MGG-stained; bone marrow aspirate smear.
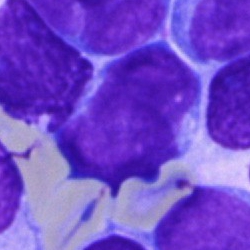The cell shown is a blast.